Cropped around one cell · May-Grünwald-Giemsa/Pappenheim stain · bone marrow smear
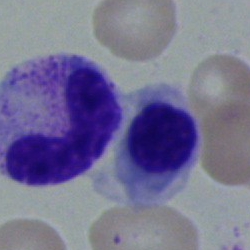
Classification — band neutrophil.